Peripheral blood smear · 400×400: 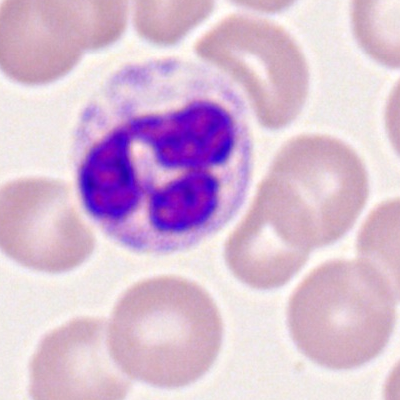
Specimen: peripheral blood smear.
Morphological class: segmented neutrophil.
Lineage: myeloid.